MGG-stained. Bone marrow smear:
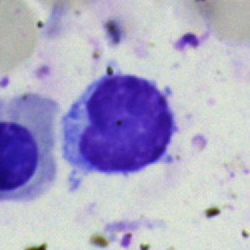 Impression — lymphocyte.